Cell of interest centered in the field · bone marrow smear: 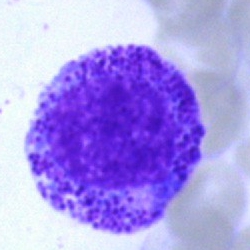

Cell — promyelocyte.